Bone marrow aspirate smear
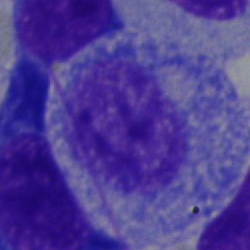

This is a progranulocyte.